Bone marrow aspirate smear.
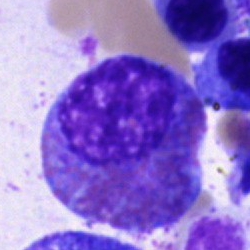 Specimen: bone marrow aspirate smear.
Classification: eosinophil.
Lineage: myeloid.